Bone marrow aspirate smear:
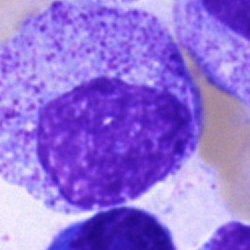

Morphological class — promyelocyte.